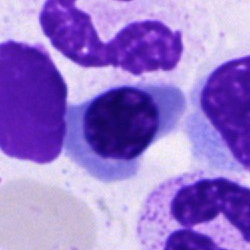 Bone marrow smear showing an erythroblast.